May-Grünwald-Giemsa stain · 40× oil immersion · bone marrow aspirate smear.
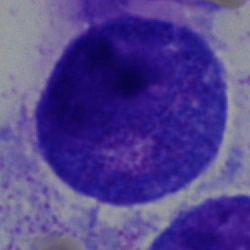 Specimen: bone marrow smear.
Classification: progranulocyte.
Lineage: myeloid.